Bone marrow smear. MGG-stained.
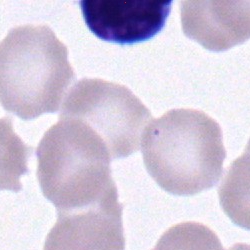

Morphology → lymphocyte.